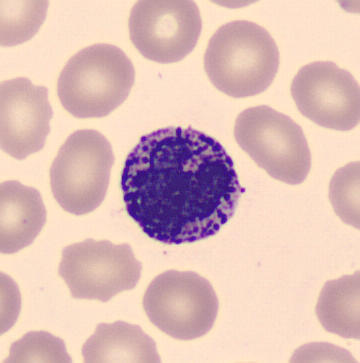{"cell_type": "basophil"}